Bone marrow smear · May-Grünwald-Giemsa stain
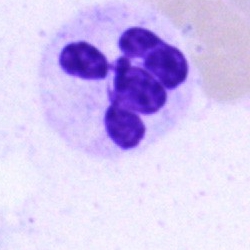Q: Identify the cell.
A: A polymorphonuclear neutrophil.